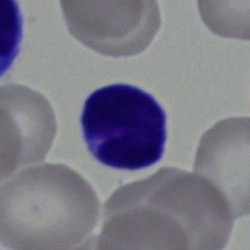
Q: What is the morphological classification of this cell?
A: This is a lymphocyte.